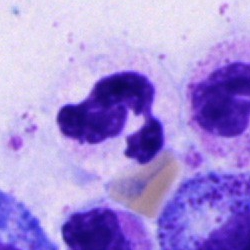

Polymorphonuclear neutrophil.